Bone marrow aspirate smear
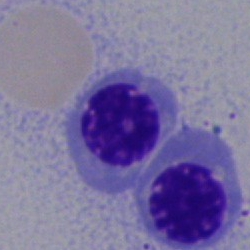

Q: What cell is this?
A: It is a normoblast.